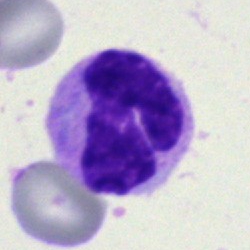
The cell type is monocyte.